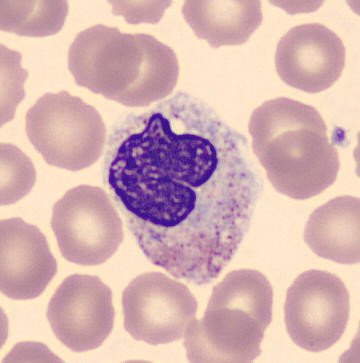 Morphological class — metamyelocyte.